250×250. Bone marrow smear.
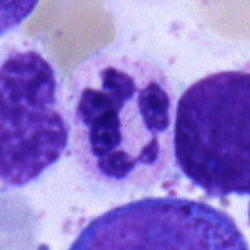 Morphological class = polymorphonuclear neutrophil.